Bone marrow aspirate smear — 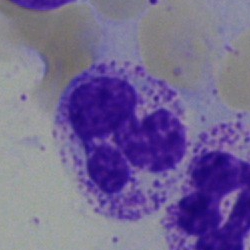

The cell is neutrophil (segmented).